Peripheral blood smear; brightfield, 100× oil-immersion objective; single-cell crop:
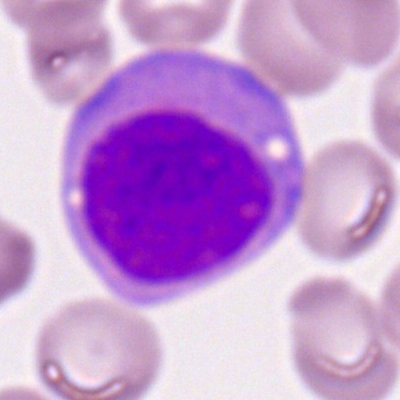Morphology consistent with a myeloid blast.